Bone marrow aspirate smear.
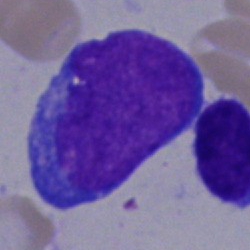
Morphology — blast.